Bone marrow smear · 250×250 px: 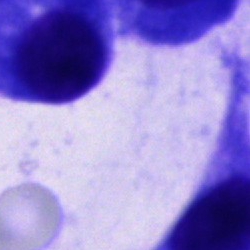

Specimen: bone marrow aspirate smear.
Morphological class: other cell type.